May-Grünwald-Giemsa stain · bone marrow aspirate smear.
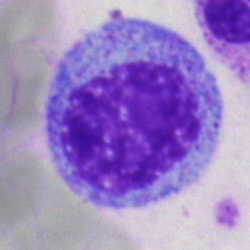

Morphology — progranulocyte.